Bone marrow aspirate smear — 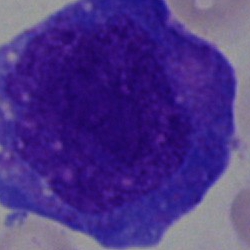 Classification: blast.